Bone marrow smear.
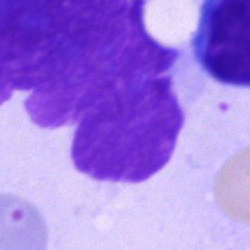

Artefact.